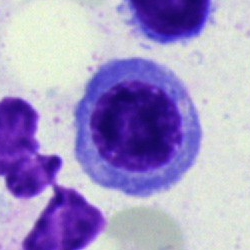
A normoblast.